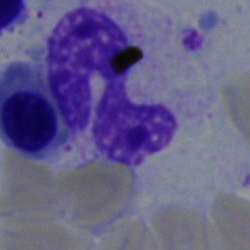

Specimen: bone marrow aspirate smear.
Cell: neutrophil (segmented).